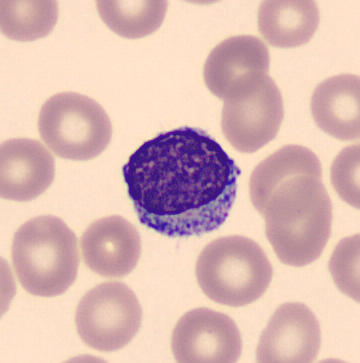 Morphology → lymphocyte. Peripheral blood film. Single-cell crop.